Bone marrow aspirate smear:
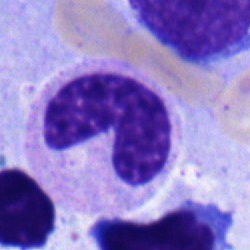

Q: Identify the cell.
A: It is a band-form neutrophil.